Field centered on one cell. Bone marrow smear. Brightfield microscopy, 40× oil immersion
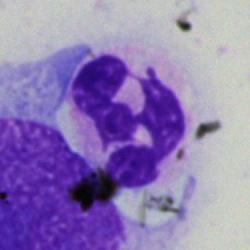 Morphological class = segmented neutrophil.